Peripheral blood film:
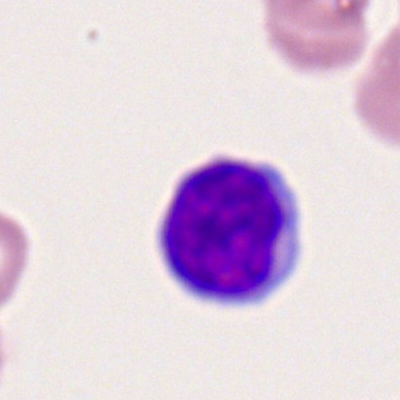
Cell at the center identified as a lymphocyte.